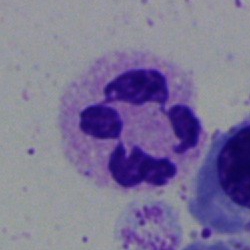Single-cell crop from a bone marrow smear: neutrophil (segmented).